Bone marrow smear.
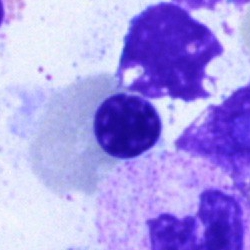
A nucleated red blood cell.